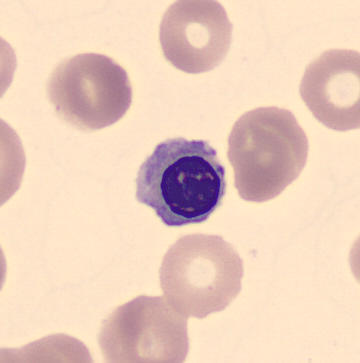Cropped around one cell · peripheral blood smear. Q: What cell is this?
A: A normoblast.